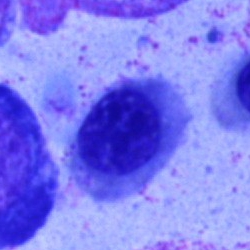Morphology — nucleated red blood cell.